Bone marrow aspirate smear.
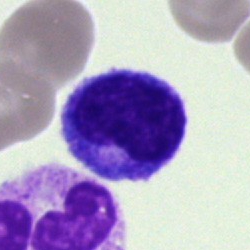 A lymphocyte.